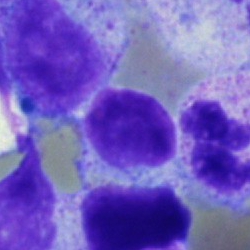
Cell type — lymphocyte.